Bone marrow aspirate smear: 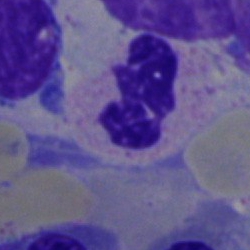 Neutrophil (segmented).